Cell of interest centered in the field. MGG-stained. Bone marrow smear — 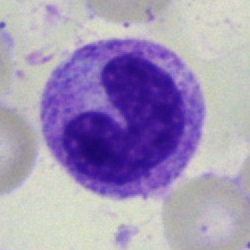 Neutrophil (band).